May-Grünwald-Giemsa/Pappenheim stain · bone marrow smear · 40× oil immersion
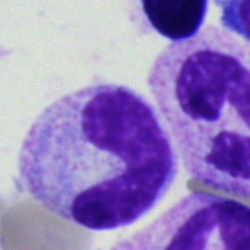Band-form neutrophil.